Bone marrow aspirate smear — 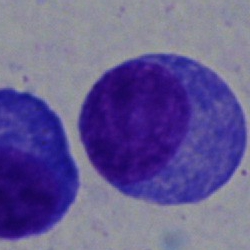

Morphology consistent with a plasma cell.